Bone marrow smear — 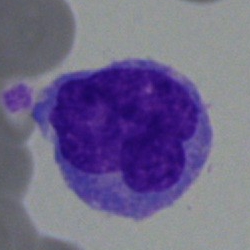

Impression → monocyte.